Bone marrow aspirate smear.
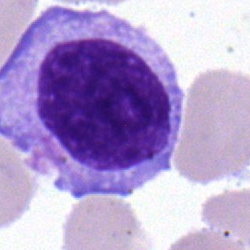

This is a lymphocyte.